Bone marrow smear · 40× objective, oil immersion · 250×250
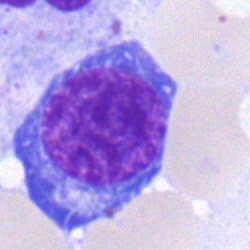 Cell: plasma cell.